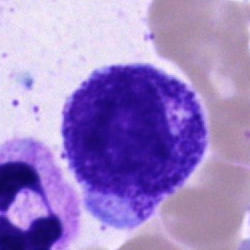

Cell type — promyelocyte.